May-Grünwald-Giemsa/Pappenheim stain · bone marrow aspirate smear
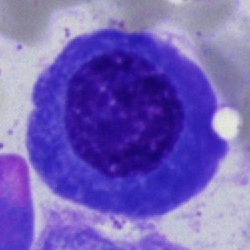 Plasma cell.